Brightfield microscopy, 40× oil immersion; bone marrow smear; MGG-stained.
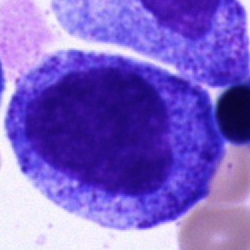

Morphology → promyelocyte.